Bone marrow smear:
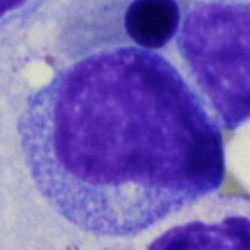 Morphology consistent with a progranulocyte.